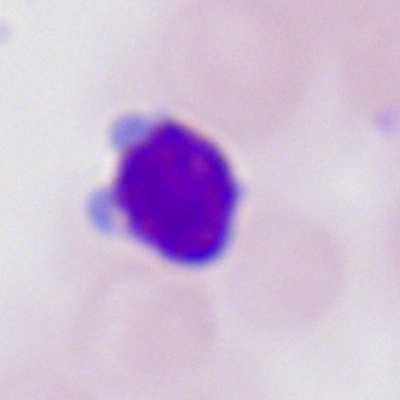 The cell shown is a lymphocyte.